Bone marrow aspirate smear; 250 by 250 pixels
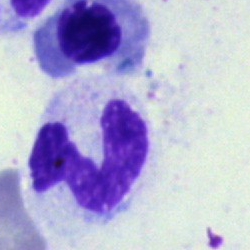

Cell — band neutrophil.